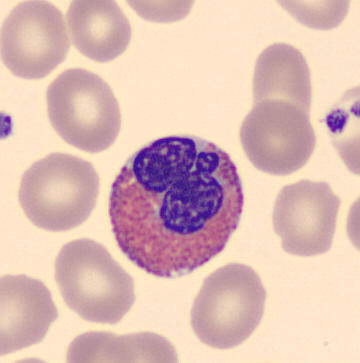Acquisition: Peripheral blood film; CellaVision DM96 digital cell image. {"cell_type": "eosinophilic granulocyte"}